Bone marrow aspirate smear
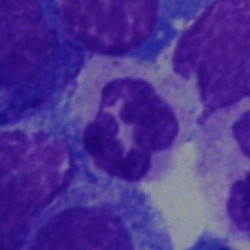Specimen: bone marrow aspirate smear.
Cell type: polymorphonuclear neutrophil.